Bone marrow aspirate smear
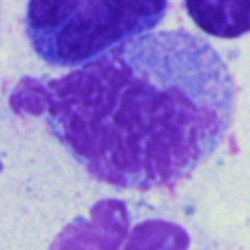

Q: What is shown here?
A: An artefact.